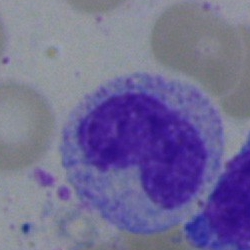

The cell type is metamyelocyte.